Bone marrow smear — 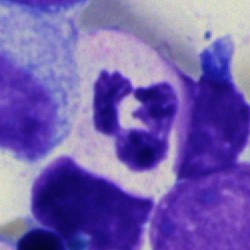 Specimen: bone marrow smear.
Cell type: neutrophil (segmented).
Lineage: myeloid.